Bone marrow smear:
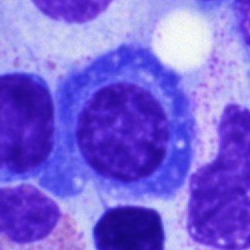Specimen: bone marrow smear.
Cell type: plasma cell.
Lineage: lymphoid.